Bone marrow aspirate smear
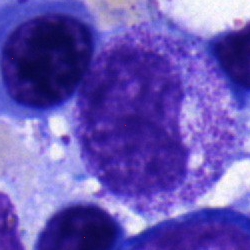
Morphological class — myelocyte.